Bone marrow aspirate smear: 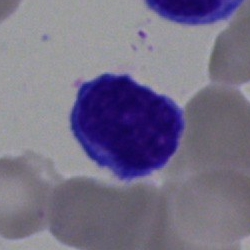 Q: What cell is this?
A: This is a lymphocyte.